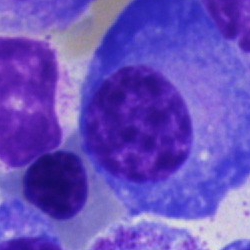
Bone marrow smear showing a plasmacyte.